Bone marrow aspirate smear — 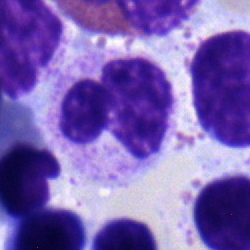
Morphology → neutrophil (segmented).